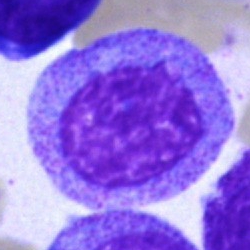
Q: What cell is this?
A: A progranulocyte.